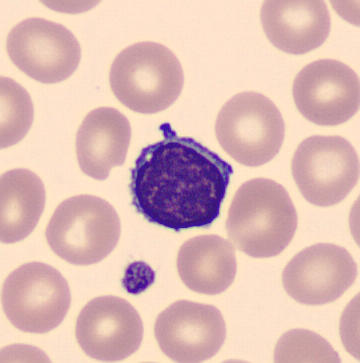360 by 363 pixels; peripheral blood film; automated cell imaging (CellaVision DM96). The cell is lymphocyte.